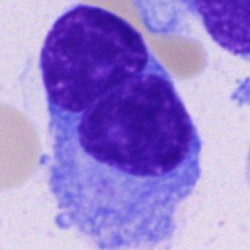

Q: What cell is this?
A: Plasma cell.